Bone marrow aspirate smear · 250 by 250 pixels — 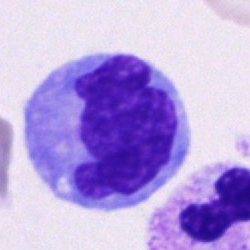 {"cell_type": "monocyte", "lineage": "myeloid"}